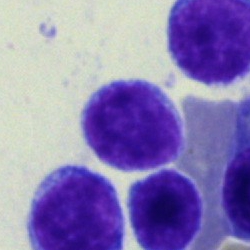

{"cell_type": "lymphocyte", "lineage": "lymphoid"}